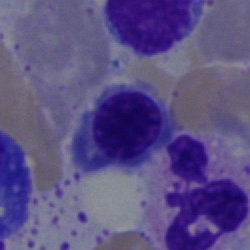

An erythroblast.